250×250 px · 40× oil immersion · bone marrow aspirate smear.
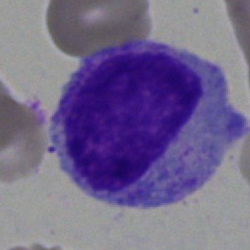Showing a progranulocyte.